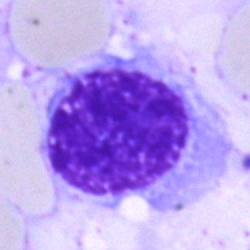
Specimen: bone marrow aspirate smear.
Morphological class: artifact.